Bone marrow smear. Brightfield, 40× oil-immersion objective — 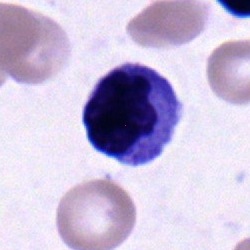 The cell shown is a monocyte.